Peripheral blood smear · Romanowsky-stained: 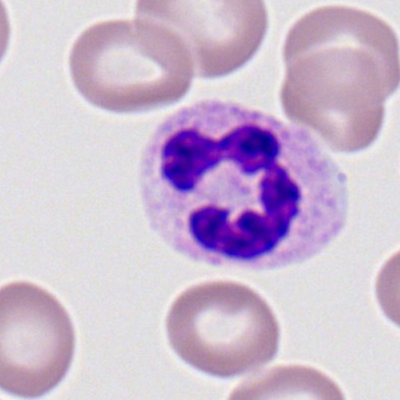

This is a neutrophil (segmented).